Bone marrow smear.
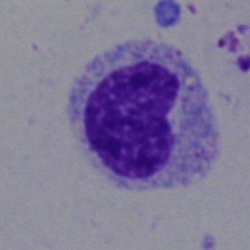

Q: What is shown here?
A: Metamyelocyte.